Peripheral blood film — 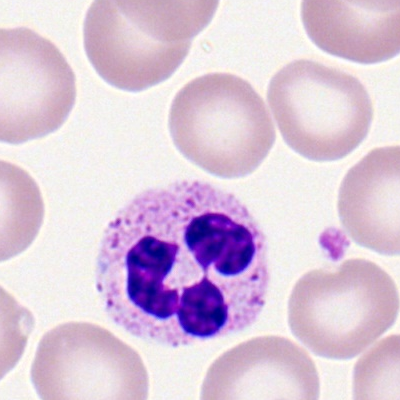
The cell shown is a segmented neutrophil.